Bone marrow smear · 40× oil immersion · image size 250×250
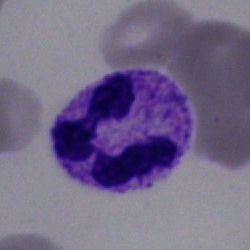Classification = segmented neutrophil.